Bone marrow smear
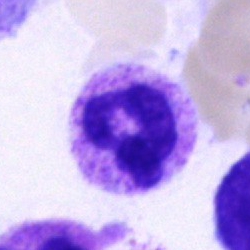Morphological class — neutrophil (segmented).